250 by 250 pixels · bone marrow aspirate smear:
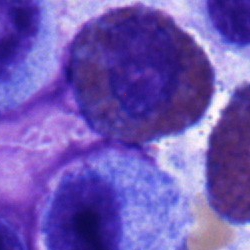

This is an eosinophil.